Bone marrow smear:
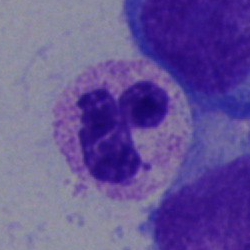

Q: What is shown here?
A: This is a segmented neutrophil.